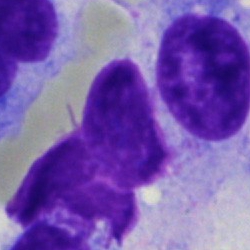

Specimen: bone marrow aspirate smear.
Morphological class: artifact.